Bone marrow smear — 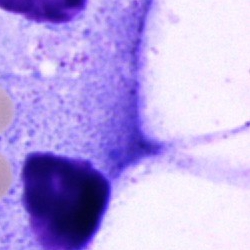Showing an artefact.